Bone marrow aspirate smear. Brightfield, 40× oil-immersion objective:
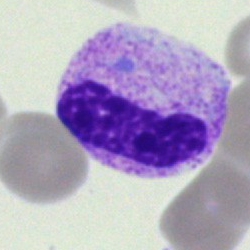
Morphological class — stab cell.